Bone marrow aspirate smear · May-Grünwald-Giemsa stain.
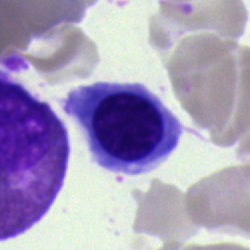 Impression — nucleated red blood cell.